Field centered on one cell. 40× objective, oil immersion. Bone marrow aspirate smear: 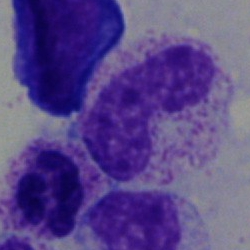 {"cell_type": "stab cell", "lineage": "myeloid"}